Cropped around one cell. Bone marrow aspirate smear: 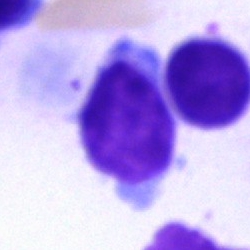
Cell at the center identified as a lymphocyte.